Bone marrow smear.
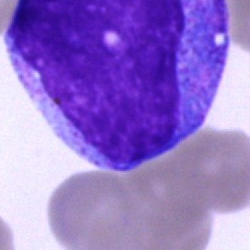
Classification: progranulocyte.